Bone marrow smear. Brightfield microscopy, 40× oil immersion: 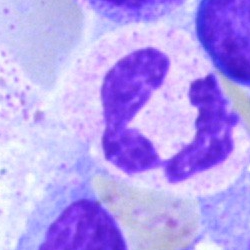
Q: What is the morphological classification of this cell?
A: Polymorphonuclear neutrophil.